Brightfield microscopy, 40× oil immersion. Bone marrow smear — 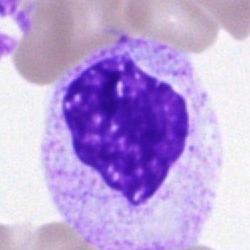 Specimen: bone marrow smear.
Cell type: myelocyte.